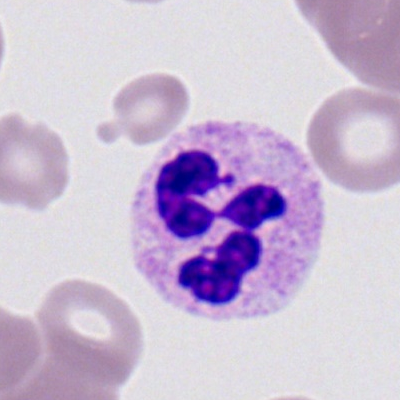
Cell type = segmented neutrophil.